Pappenheim-stained · bone marrow aspirate smear:
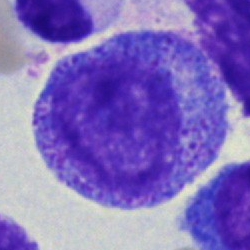 Progranulocyte.